Bone marrow smear; MGG-stained: 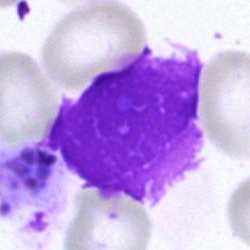 Cell at the center identified as an artefact.